Bone marrow aspirate smear. 250×250 px:
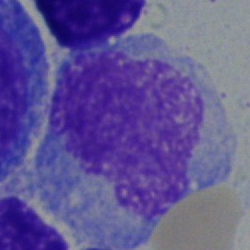 The cell shown is a monocyte.